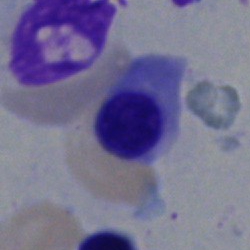 The cell shown is an erythroblast.